Pappenheim-stained. Bone marrow aspirate smear. Single-cell crop — 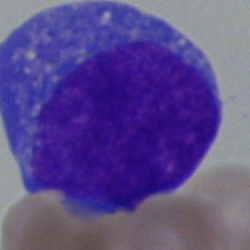

This is a blast.